Bone marrow aspirate smear
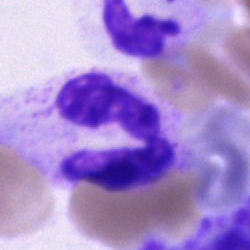 Morphology — neutrophil (segmented).